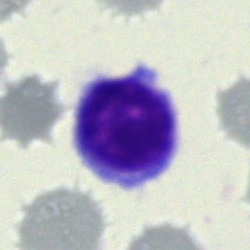

Single-cell crop from a bone marrow smear: lymphocyte.